Bone marrow smear:
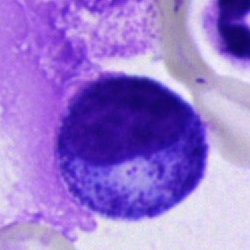

Promyelocyte.